Bone marrow smear:
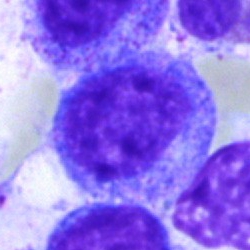

{"cell_type": "progranulocyte", "lineage": "myeloid"}